100× objective, oil immersion; peripheral blood smear; image size 400×400.
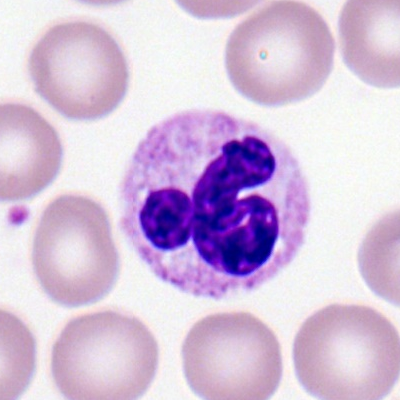 Q: What is shown here?
A: This is a segmented neutrophil.